MGG-stained · 250×250 · bone marrow smear — 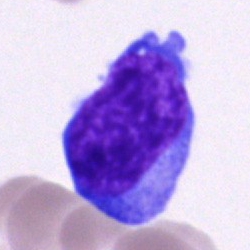

Morphology consistent with a blast cell.